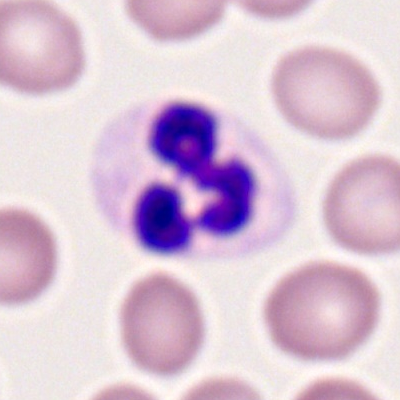Single-cell crop from a peripheral blood smear: segmented neutrophil.